Brightfield microscopy, 40× oil immersion. Bone marrow smear:
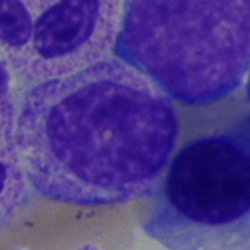
A myelocyte.